Bone marrow aspirate smear; MGG-stained.
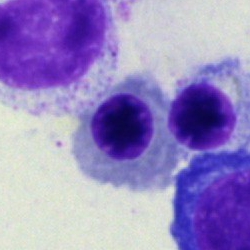 A nucleated red blood cell.